Bone marrow aspirate smear: 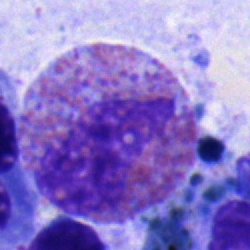 Q: Which cell type is shown here?
A: Eosinophilic granulocyte.